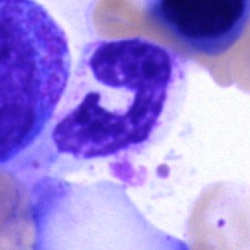
Morphology — neutrophil (band).